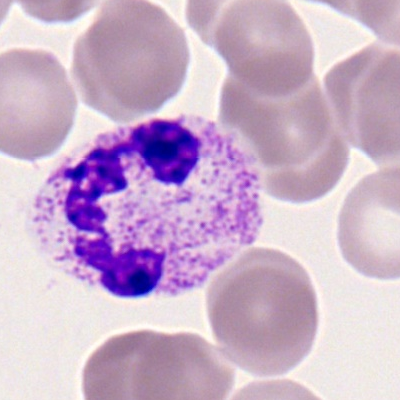

Cell — polymorphonuclear neutrophil.